Cropped around one cell; bone marrow aspirate smear
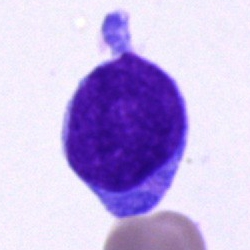 This is a blast cell.